Single-cell crop; bone marrow aspirate smear:
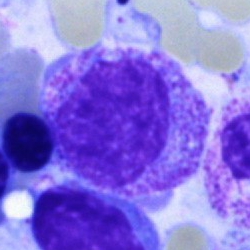

{"cell_type": "myelocyte", "lineage": "myeloid"}